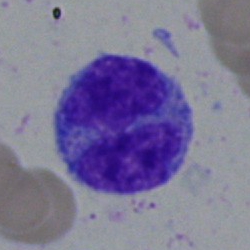

Morphology consistent with a blast.